Peripheral blood smear:
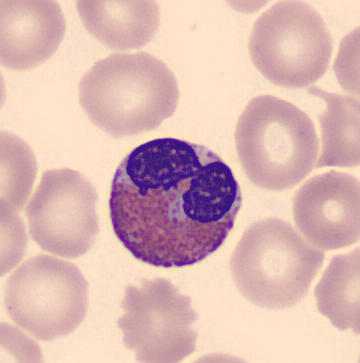
Specimen: peripheral blood smear.
Cell: eosinophilic granulocyte.